Bone marrow smear
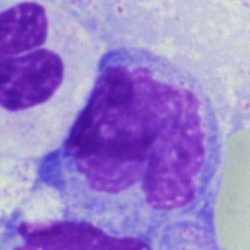Monocyte.